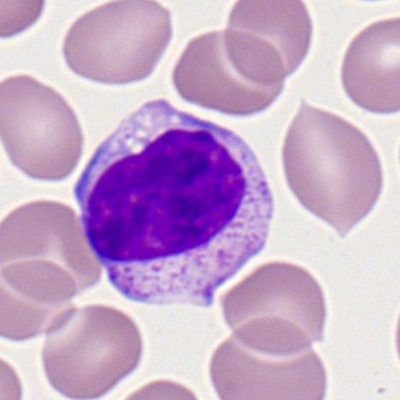

Impression → typical lymphocyte.